40× oil immersion; bone marrow smear; 250 by 250 pixels.
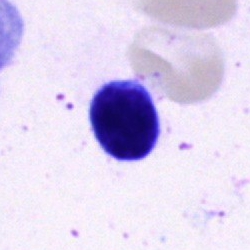

This is a lymphocyte.